Single-cell crop. Bone marrow aspirate smear — 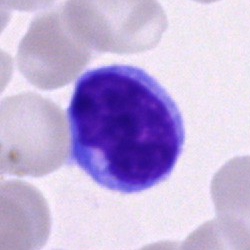

Cell at the center identified as a lymphocyte.